Bone marrow aspirate smear; image size 250×250.
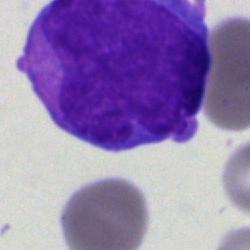 A blast.